Bone marrow aspirate smear; brightfield, 40× oil-immersion objective
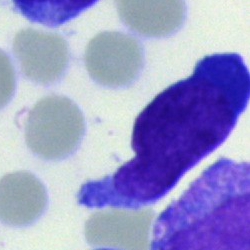 Classification = blast.